May-Grünwald-Giemsa stain · 250×250 · bone marrow aspirate smear
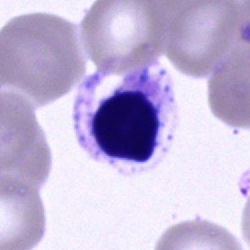An unidentifiable cell.